Field centered on one cell · bone marrow smear: 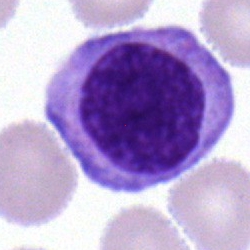

Cell — lymphocyte.